Bone marrow aspirate smear:
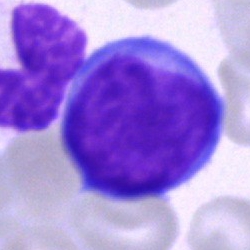 Cell type — blast.